May-Grünwald-Giemsa stain · bone marrow smear · cropped around one cell — 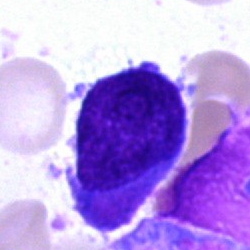Morphology → blast.